Bone marrow aspirate smear. Image size 250×250. Single-cell crop: 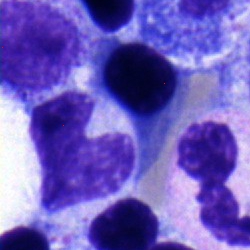 Showing a neutrophil (band).